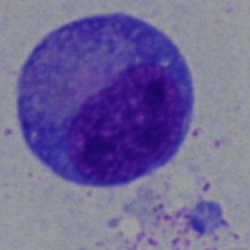
Morphological class: promyelocyte.